Bone marrow aspirate smear. 250×250 px — 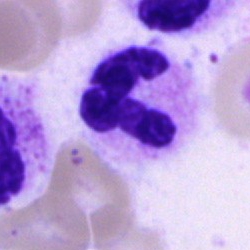Cell type: neutrophil (segmented).